Bone marrow smear · 40× objective, oil immersion · single-cell crop:
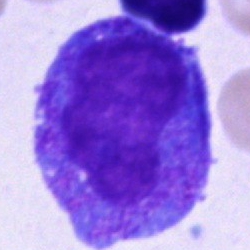The cell shown is a progranulocyte.